Field centered on one cell; bone marrow smear:
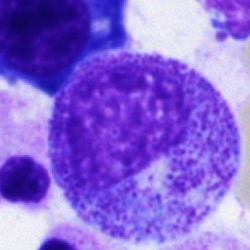 The cell shown is a myelocyte.